250×250; bone marrow aspirate smear.
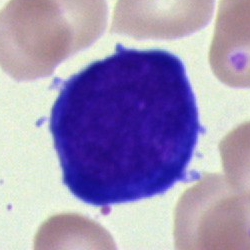
Showing a proerythroblast.